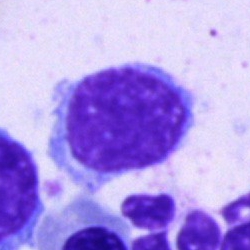Specimen: bone marrow smear.
Cell: lymphocyte.
Lineage: lymphoid.